MGG-stained. Bone marrow smear: 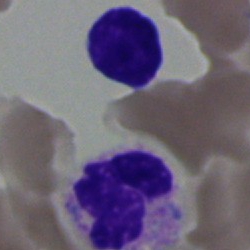Showing a polymorphonuclear neutrophil.